Bone marrow aspirate smear.
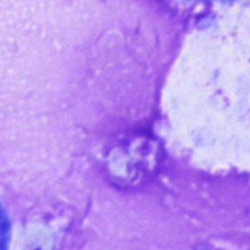

Classification — artefact.